May-Grünwald-Giemsa/Pappenheim stain. Brightfield microscopy, 40× oil immersion. Bone marrow smear: 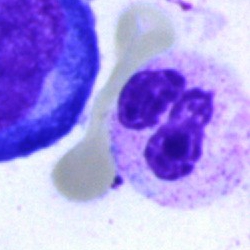 Morphological class: polymorphonuclear neutrophil.